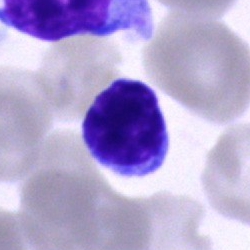
Showing a lymphocyte.